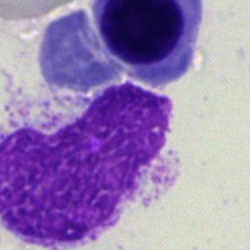

Morphological class — artifact.